250 by 250 pixels; cell of interest centered in the field; bone marrow smear
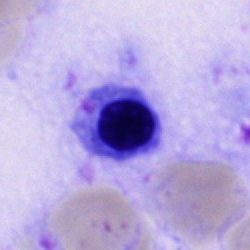Morphology consistent with a nucleated red cell.